MGG-stained. Bone marrow aspirate smear:
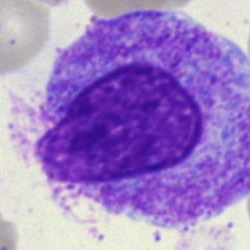Q: What type of cell is this?
A: A promyelocyte.